Bone marrow smear.
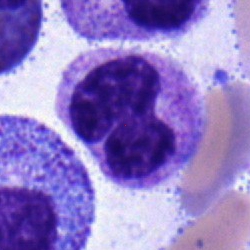
Showing a neutrophil (band).